Bone marrow smear: 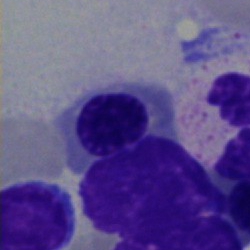 The cell shown is a normoblast.